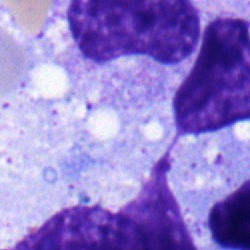Q: What cell is this?
A: A metamyelocyte.